Bone marrow smear: 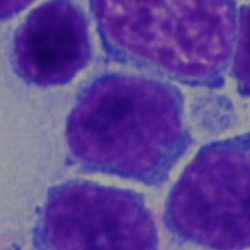 Q: What type of cell is this?
A: Lymphocyte.